Bone marrow aspirate smear — 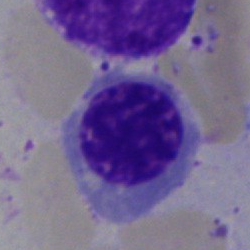

This is an erythroblast.